Bone marrow aspirate smear; 250×250 px
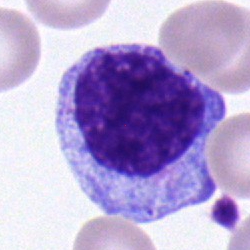Q: Which cell type is shown here?
A: Myelocyte.